Bone marrow smear — 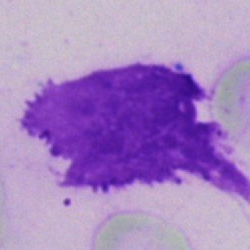

Impression → artifact.